Single-cell crop; 40× oil immersion; bone marrow aspirate smear — 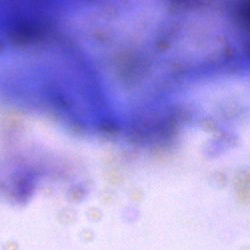
{"cell_type": "artefact"}